Cell of interest centered in the field. Peripheral blood smear: 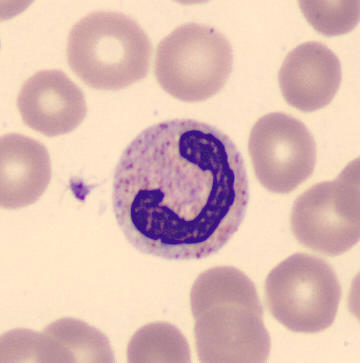

Morphology consistent with a stab cell.